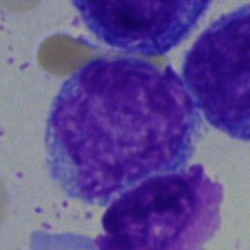Morphological class = blast cell.